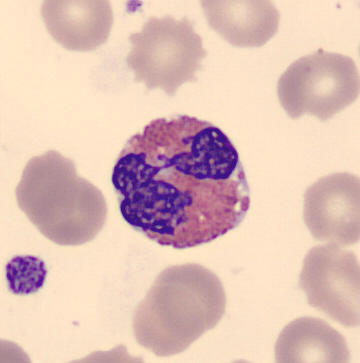 The cell type is eosinophil.